250 by 250 pixels. Bone marrow aspirate smear.
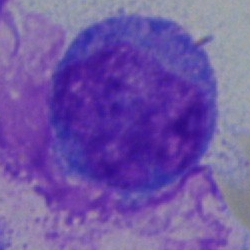 Q: Identify the cell.
A: It is a blast.